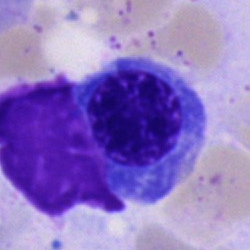Classification: erythroblast.